Bone marrow smear.
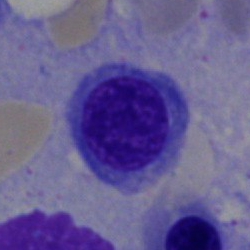
Morphology consistent with a nucleated red blood cell.